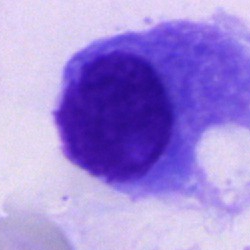
Cell = plasmacyte.